Bone marrow smear — 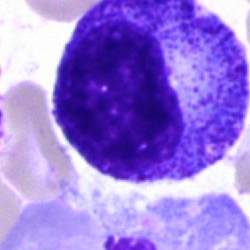 Cell type — promyelocyte.